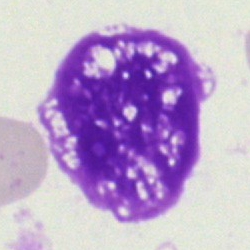

Single-cell crop from a bone marrow smear: artefact.